Bone marrow smear · cropped around one cell: 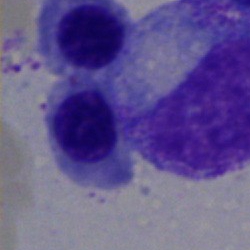 Specimen: bone marrow aspirate smear.
Morphological class: nucleated red cell.